Bone marrow aspirate smear: 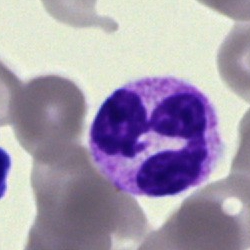 The morphological class is neutrophil (segmented).